Bone marrow smear; Pappenheim-stained — 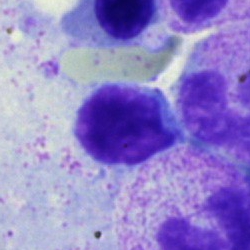 Q: What is shown here?
A: A lymphocyte.